Cell of interest centered in the field; peripheral blood film:
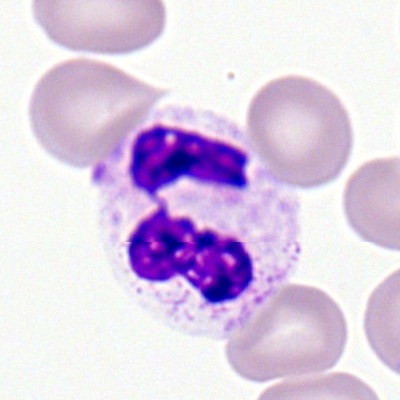
Classification: segmented neutrophil.